Bone marrow aspirate smear — 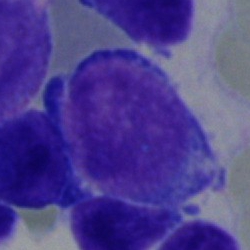 Q: Which cell type is shown here?
A: A blast cell.